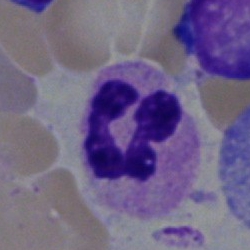 {"cell_type": "neutrophil (segmented)"}